Field centered on one cell; bone marrow aspirate smear — 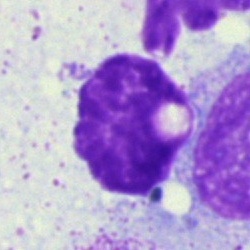

{"cell_type": "artifact"}